Brightfield microscopy, 40× oil immersion. Bone marrow smear — 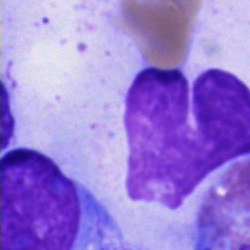

Q: What type of cell is this?
A: An unidentifiable cell.